Peripheral blood film.
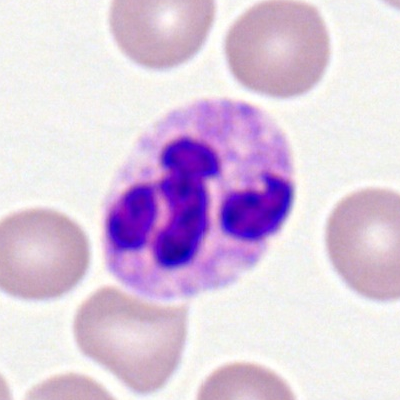 Showing a segmented neutrophil.